Bone marrow smear — 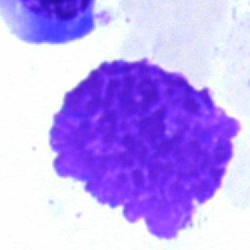Cell at the center identified as an artefact.